Bone marrow aspirate smear.
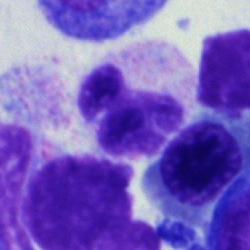Q: Identify the cell.
A: It is a neutrophil (segmented).